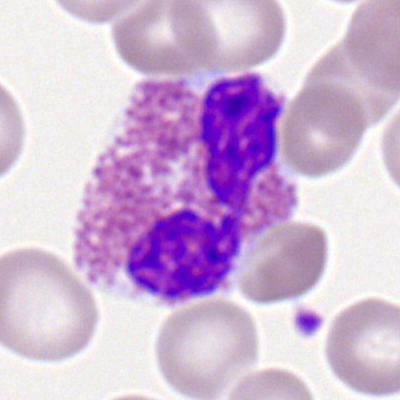

{"cell_type": "eosinophilic granulocyte"}